Bone marrow aspirate smear · 250×250.
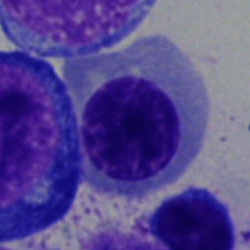Classification — erythroblast.